250×250 · bone marrow aspirate smear · cropped around one cell.
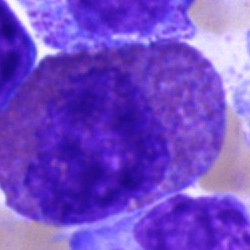

{"cell_type": "eosinophilic granulocyte", "lineage": "myeloid"}